Bone marrow aspirate smear.
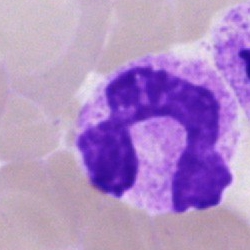A band neutrophil.